Bone marrow aspirate smear
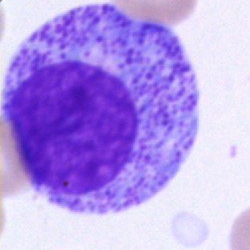

Classification — promyelocyte.